Bone marrow aspirate smear
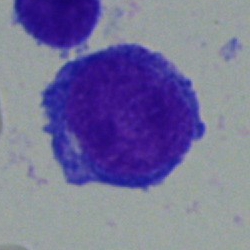
Specimen: bone marrow smear.
Cell type: blast.